Bone marrow smear.
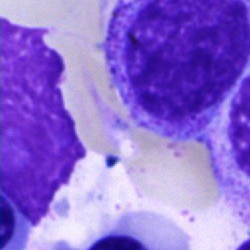
Cell: artifact.